Bone marrow aspirate smear; cell of interest centered in the field.
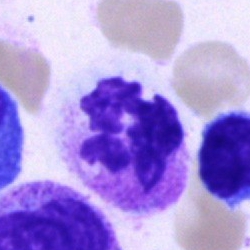
Specimen: bone marrow smear.
Classification: neutrophil (segmented).